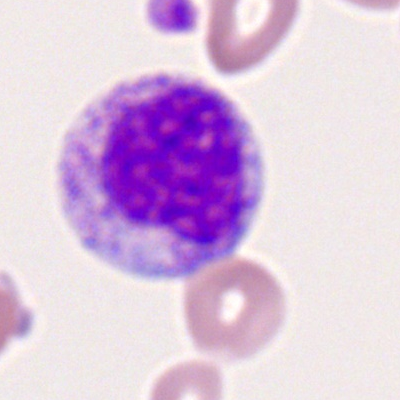
Peripheral blood smear showing a myelocyte.